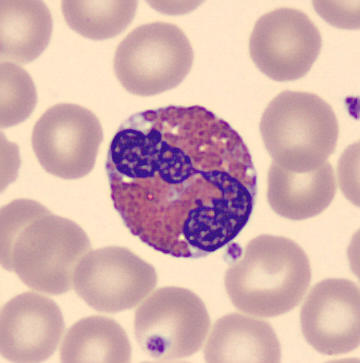
Q: What cell is this?
A: This is an eosinophilic granulocyte. Image: Peripheral blood smear; 360×363 px.